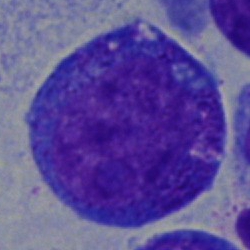

The cell type is progranulocyte.